Bone marrow smear:
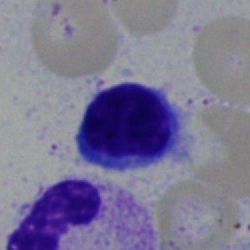Morphology consistent with a lymphocyte.